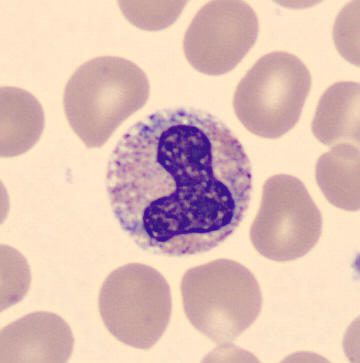

Specimen: peripheral blood film.
Cell: band-form neutrophil.
Lineage: myeloid.